Peripheral blood film: 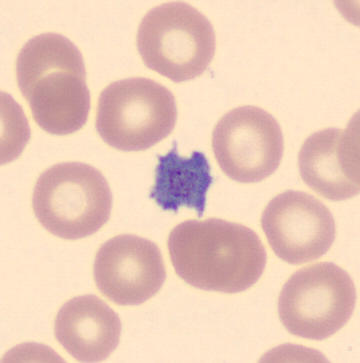 Cell type: platelet (thrombocyte).